Brightfield, 40× oil-immersion objective. Bone marrow aspirate smear. May-Grünwald-Giemsa stain.
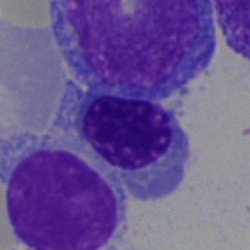

Q: Identify the cell.
A: This is a normoblast.